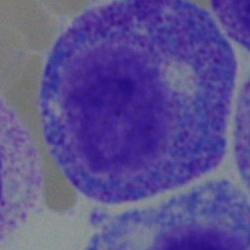The morphological class is promyelocyte.